Bone marrow aspirate smear: 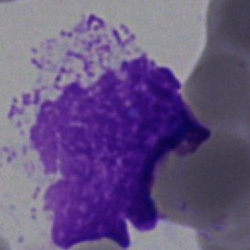 Specimen: bone marrow smear.
Classification: artefact.